100× objective, oil immersion · peripheral blood smear — 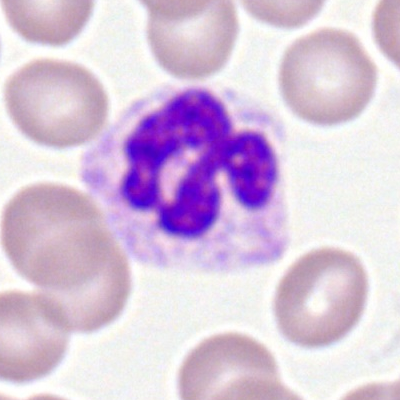 Morphological class: polymorphonuclear neutrophil.